Bone marrow aspirate smear; cell of interest centered in the field: 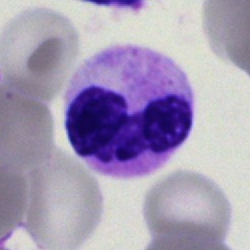

Classification — polymorphonuclear neutrophil.